Bone marrow aspirate smear.
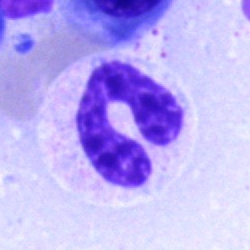 Cell: band neutrophil.